Cell of interest centered in the field; 40× objective, oil immersion; bone marrow smear
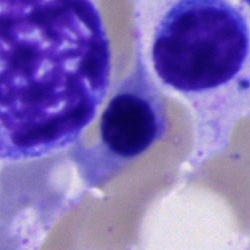
Q: What cell is this?
A: A nucleated red blood cell.